Bone marrow aspirate smear:
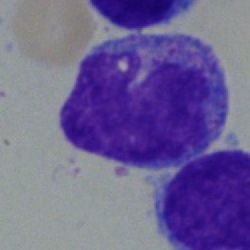

Q: Identify the cell.
A: This is a monocyte.